Bone marrow smear: 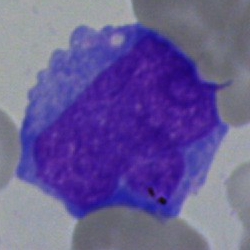The cell shown is a blast.